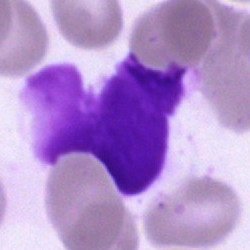 The classification is artifact.